Bone marrow aspirate smear:
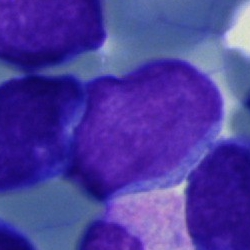Blast.